40× oil immersion. May-Grünwald-Giemsa stain. Bone marrow aspirate smear:
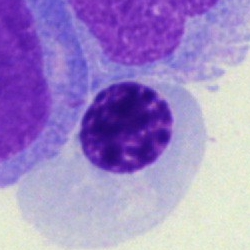
Morphology consistent with a normoblast.